Bone marrow aspirate smear · brightfield microscopy, 40× oil immersion — 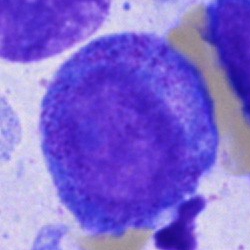

{"cell_type": "progranulocyte"}